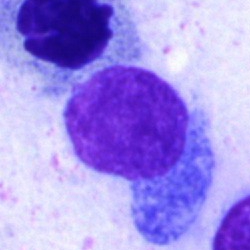
Cell at the center identified as a lymphocyte.